Single-cell crop. Bone marrow aspirate smear: 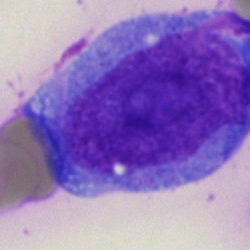

Morphological class = blast.